May-Grünwald-Giemsa/Pappenheim stain · bone marrow smear · 40× objective, oil immersion:
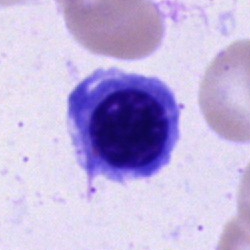The cell is nucleated red cell.